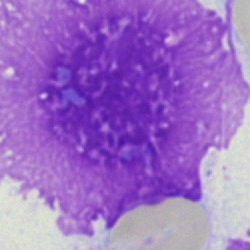The cell is artefact.